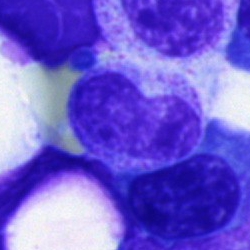
A band-form neutrophil.